Bone marrow smear
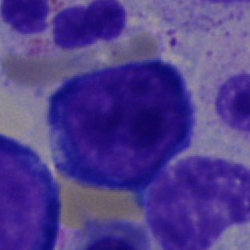The cell type is erythroblast.